Bone marrow smear · cell of interest centered in the field: 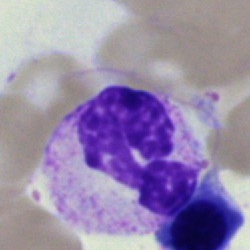Morphology → neutrophil (segmented).